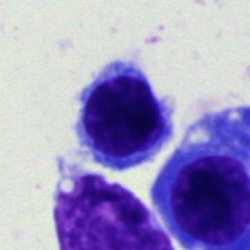{"cell_type": "nucleated red cell"}